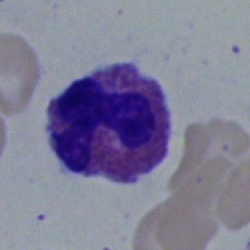
Morphology consistent with an eosinophil.